Bone marrow aspirate smear; field centered on one cell — 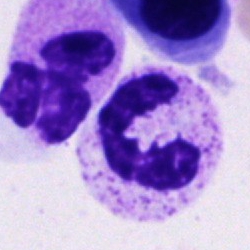The cell type is segmented neutrophil.